Bone marrow smear.
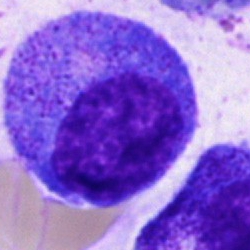{"cell_type": "promyelocyte"}